250×250; bone marrow smear:
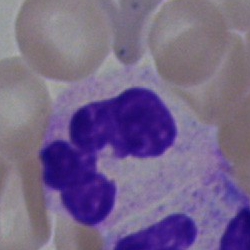Specimen: bone marrow aspirate smear.
Classification: segmented neutrophil.
Lineage: myeloid.